40× objective, oil immersion. Bone marrow smear.
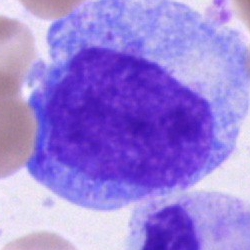

Q: Which cell type is shown here?
A: It is a progranulocyte.